Bone marrow aspirate smear: 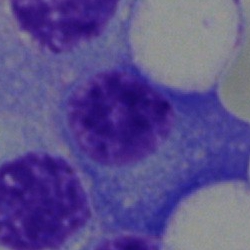
The cell shown is a plasmacyte.